Bone marrow smear. May-Grünwald-Giemsa stain.
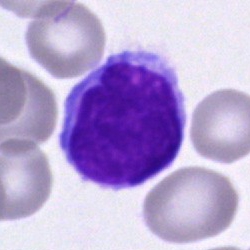

Specimen: bone marrow smear.
Cell type: lymphocyte.
Lineage: lymphoid.